Cropped around one cell; bone marrow smear; Pappenheim-stained
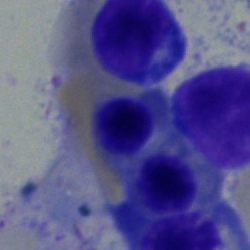 A nucleated red blood cell.